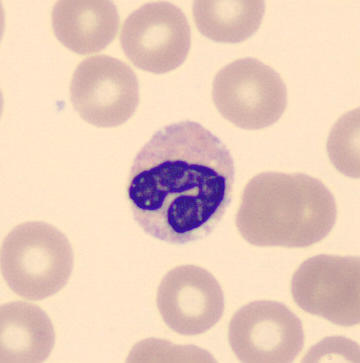{"cell_type": "band-form neutrophil", "lineage": "myeloid"}
Preparation: 360×363. Peripheral blood smear.